Pappenheim-stained · bone marrow smear · single-cell crop
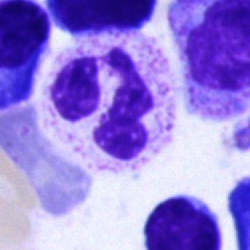
A polymorphonuclear neutrophil.